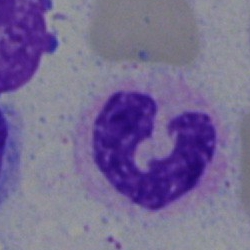Bone marrow aspirate smear, cell at the center — neutrophil (segmented).